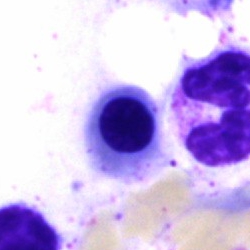{"cell_type": "nucleated red blood cell", "lineage": "erythroid"}